Brightfield microscopy, 40× oil immersion. Bone marrow smear
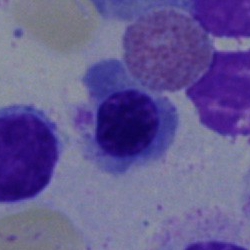 Specimen: bone marrow smear.
Cell type: normoblast.
Lineage: erythroid.